Bone marrow smear. 250×250 — 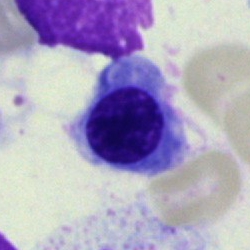

Morphology consistent with a nucleated red cell.